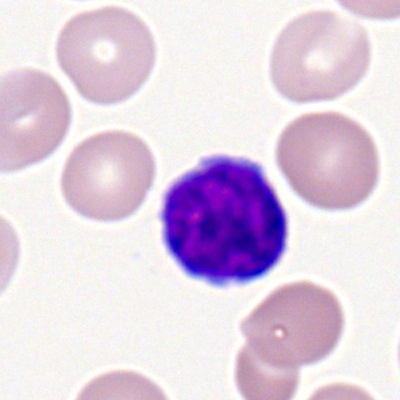

Specimen: peripheral blood film.
Cell type: typical lymphocyte.